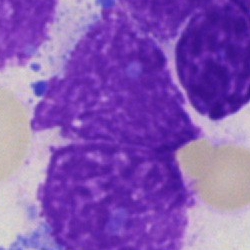
Cell type — artefact.